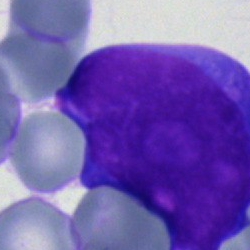Cell = blast.